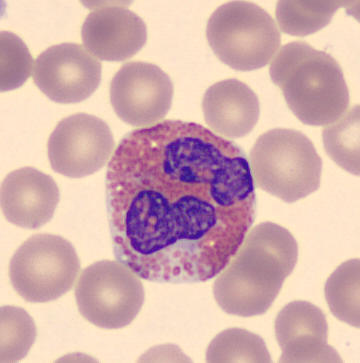

From a peripheral blood smear: an eosinophil.